Bone marrow smear; 40× oil immersion:
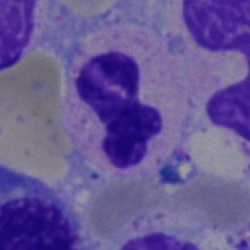

The cell shown is a neutrophil (segmented).